Bone marrow smear — 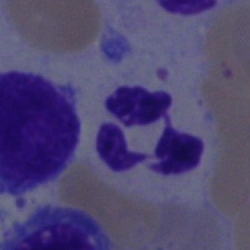 This is a segmented neutrophil.